Single-cell crop; bone marrow aspirate smear:
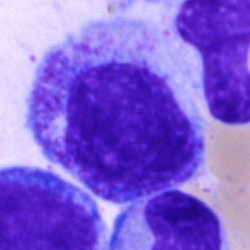Cell at the center identified as a progranulocyte.